May-Grünwald-Giemsa/Pappenheim stain; 40× oil immersion; bone marrow aspirate smear
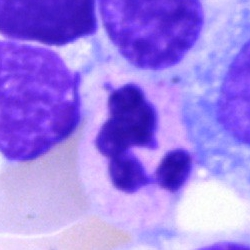
Showing a segmented neutrophil.